Peripheral blood smear:
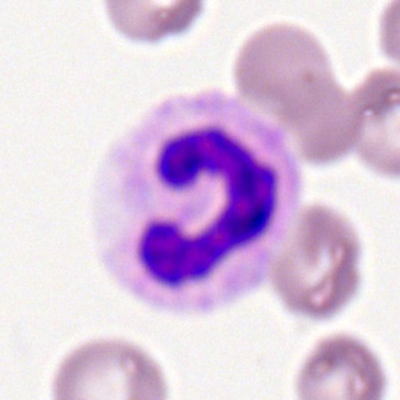

Morphology consistent with a band-form neutrophil.